Bone marrow smear:
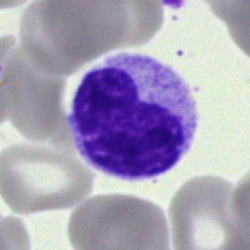

Cell type = polymorphonuclear neutrophil.